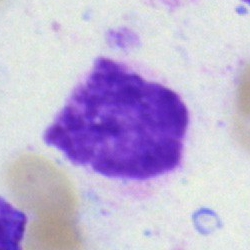 Morphology — artifact.